Bone marrow smear: 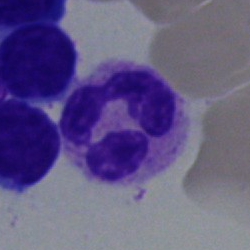

The cell shown is a segmented neutrophil.